Bone marrow smear. Brightfield microscopy, 40× oil immersion — 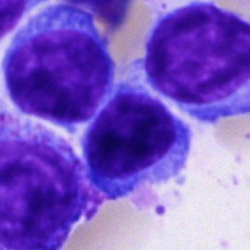
Morphology consistent with a lymphocyte.